Bone marrow smear · brightfield, 40× oil-immersion objective · May-Grünwald-Giemsa stain — 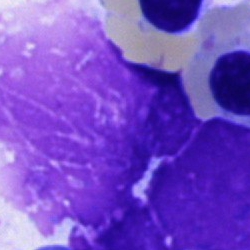Morphological class: artefact.